Bone marrow aspirate smear: 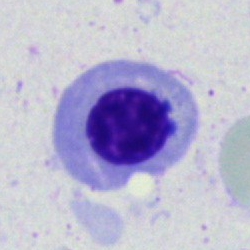

The cell shown is a normoblast.